Bone marrow aspirate smear
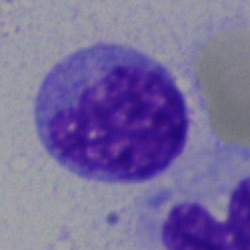
Specimen: bone marrow smear.
Cell: unidentifiable cell.